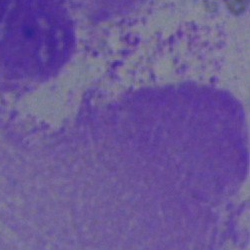

Bone marrow smear showing an artefact.